Bone marrow aspirate smear: 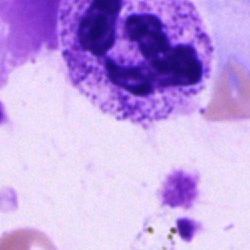
Cell type — neutrophil (segmented).